40× oil immersion; bone marrow smear:
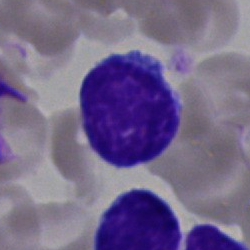

Showing a lymphocyte.